Bone marrow aspirate smear; cell of interest centered in the field.
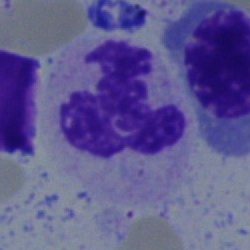Morphology — polymorphonuclear neutrophil.